Bone marrow smear · MGG-stained:
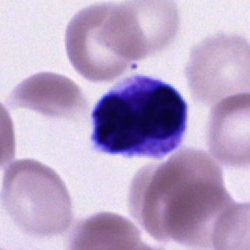
Q: What is the morphological classification of this cell?
A: Unidentifiable cell.